Bone marrow aspirate smear:
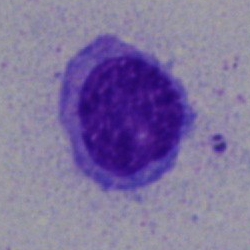
Specimen: bone marrow aspirate smear.
Cell: lymphocyte.
Lineage: lymphoid.